Bone marrow smear.
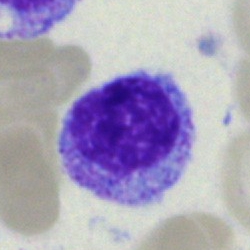This is a myelocyte.